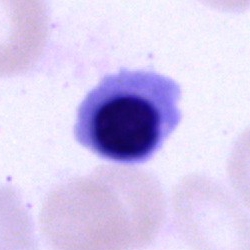Cell at the center identified as an erythroblast.